Bone marrow aspirate smear — 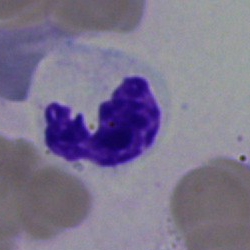 Cell — segmented neutrophil.